May-Grünwald-Giemsa stain · 250×250 · bone marrow smear:
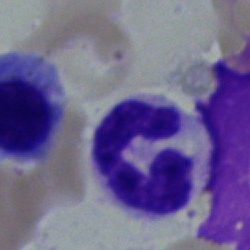Cell at the center identified as a neutrophil (segmented).